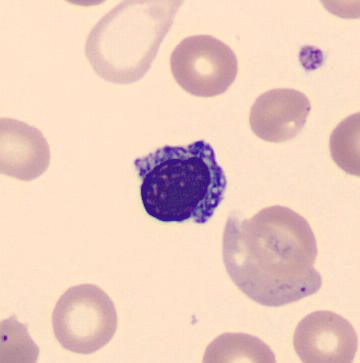
Classification: nucleated red cell.